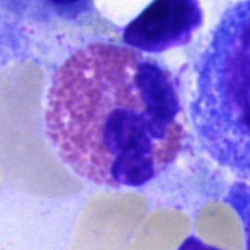Morphological class = eosinophil.